Bone marrow aspirate smear: 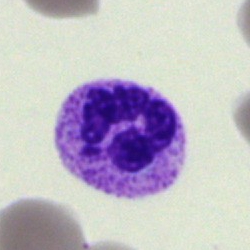Cell: neutrophil (segmented).